Bone marrow aspirate smear.
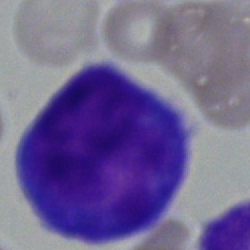
Q: Which cell type is shown here?
A: Promyelocyte.